Bone marrow aspirate smear · 40× objective, oil immersion
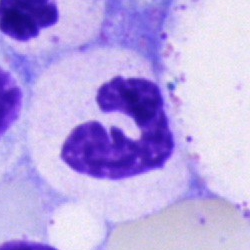

Showing a neutrophil (segmented).